Bone marrow smear. Brightfield microscopy, 40× oil immersion — 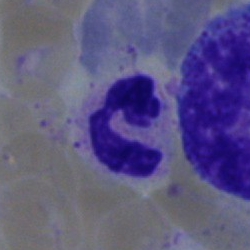 The cell type is polymorphonuclear neutrophil.